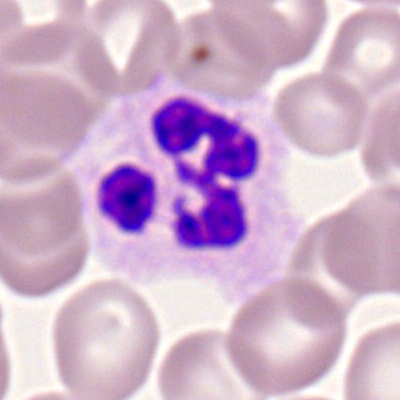Impression → segmented neutrophil.